40× objective, oil immersion; bone marrow smear.
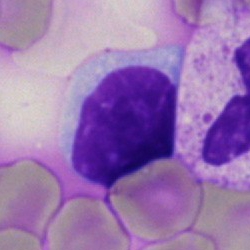
Q: Which cell type is shown here?
A: A lymphocyte.